Peripheral blood film:
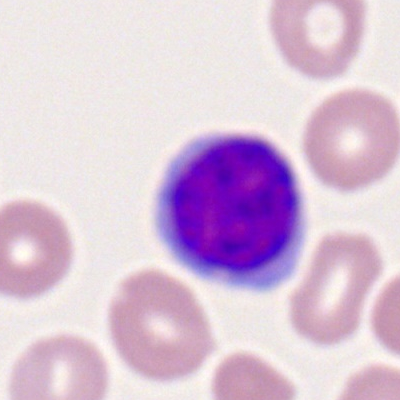
Q: What is shown here?
A: This is a lymphocyte.